Bone marrow smear: 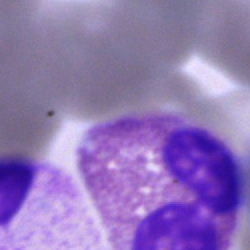

The cell type is eosinophilic granulocyte.